Bone marrow aspirate smear
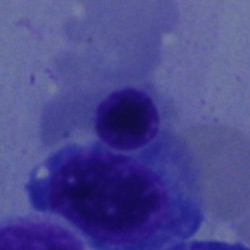Impression → erythroblast.